Bone marrow aspirate smear: 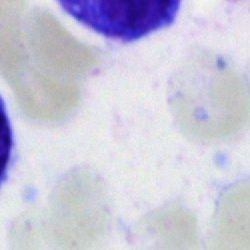 Unidentifiable cell.